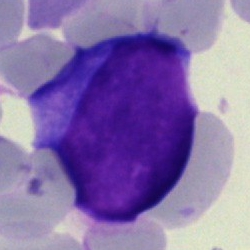
Specimen: bone marrow smear.
Cell type: blast cell.